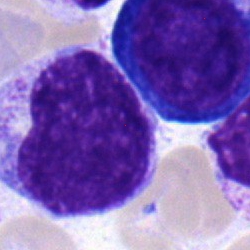 Cell at the center identified as a myelocyte.